Bone marrow aspirate smear: 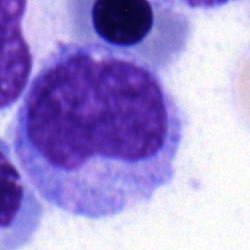Cell type — monocyte.